250 by 250 pixels. Bone marrow aspirate smear. MGG-stained: 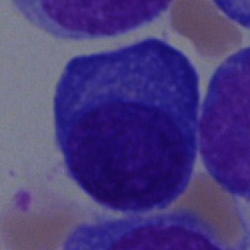Cell — plasmacyte.